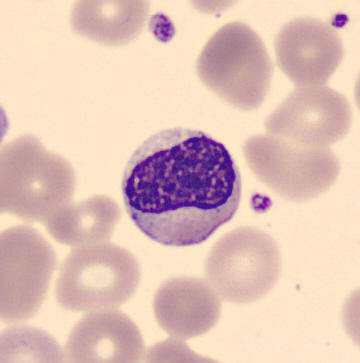Q: Identify the cell.
A: It is a metamyelocyte.